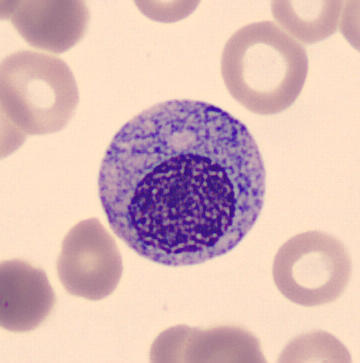

Q: Identify the cell.
A: A promyelocyte.

Acquisition: Peripheral blood smear.